Bone marrow aspirate smear: 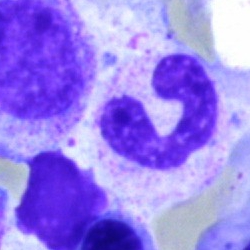

The cell shown is a segmented neutrophil.